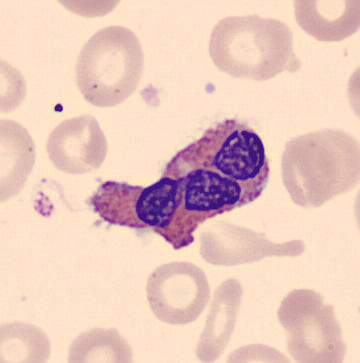Specimen: peripheral blood smear.
Cell type: eosinophil.
Lineage: myeloid.